Bone marrow smear · brightfield, 40× oil-immersion objective: 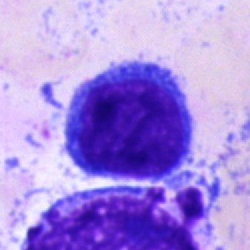
Impression — blast cell.